Bone marrow smear: 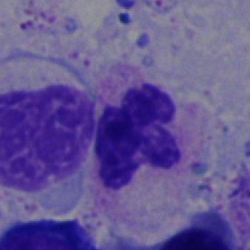This is a polymorphonuclear neutrophil.